Bone marrow aspirate smear:
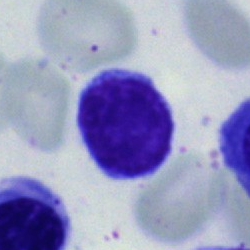Q: What is shown here?
A: This is a lymphocyte.